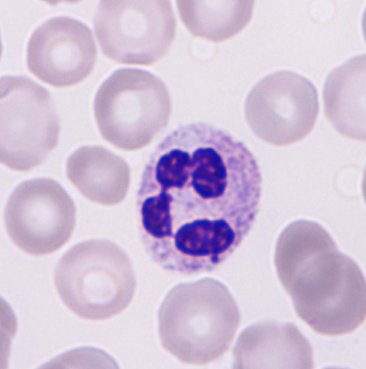

Showing a neutrophilic granulocyte. Preparation: 366×369 · peripheral blood smear.